Bone marrow aspirate smear. 40× oil immersion. Cropped around one cell:
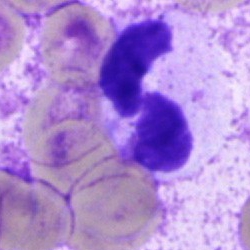

The cell type is segmented neutrophil.